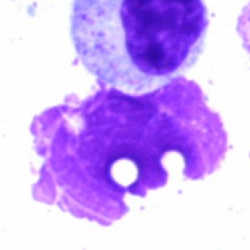
Q: What is shown here?
A: Artifact.